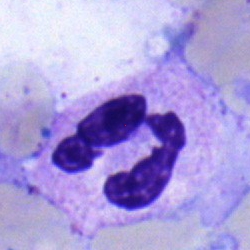
This is a segmented neutrophil.